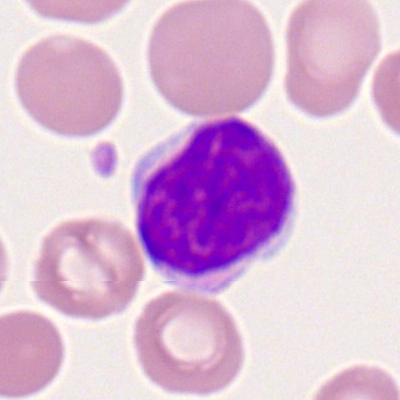
{"cell_type": "typical lymphocyte", "lineage": "lymphoid"}